Bone marrow smear — 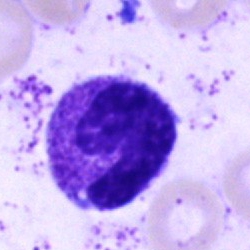

Cell: neutrophil (band).